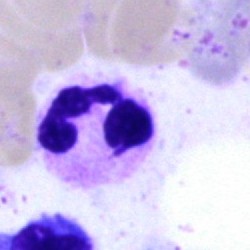The morphological class is segmented neutrophil.